Peripheral blood film; 400×400 px; M8 digital microscope (Precipoint), 100× oil immersion — 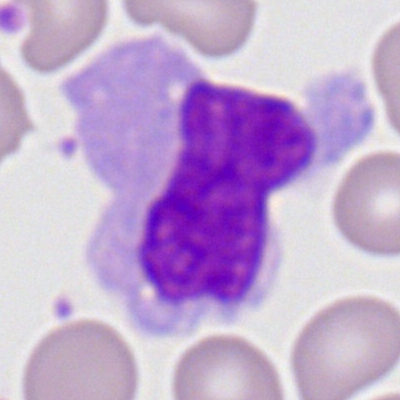 Cell type — monocyte.